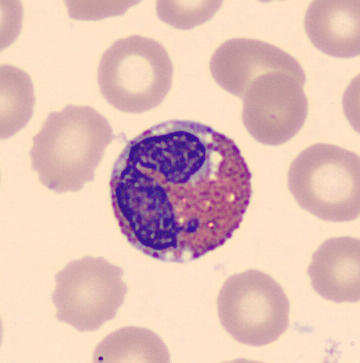
Classification: eosinophilic granulocyte.

Image: Peripheral blood smear. Automated cell imaging (CellaVision DM96).